Bone marrow smear
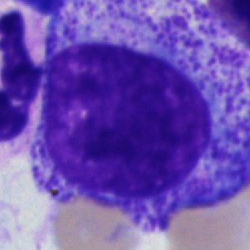

Specimen: bone marrow smear.
Cell type: progranulocyte.
Lineage: myeloid.